Bone marrow aspirate smear:
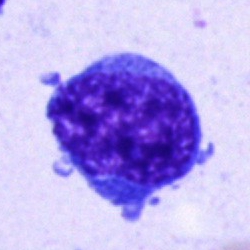 A blast cell.